250×250. Bone marrow aspirate smear. Cell of interest centered in the field
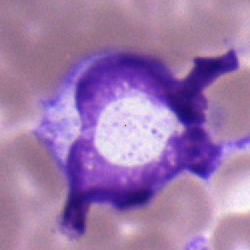
Morphology consistent with a polymorphonuclear neutrophil.